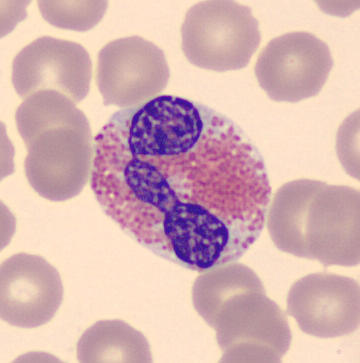

Impression — eosinophilic granulocyte.
Image: Peripheral blood film.